Bone marrow aspirate smear.
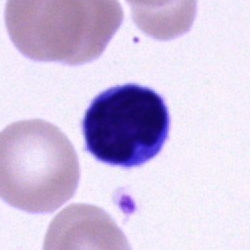
Specimen: bone marrow smear.
Morphological class: unidentifiable cell.